Peripheral blood film.
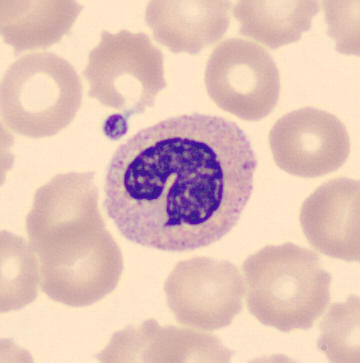

Specimen: peripheral blood film.
Morphological class: stab cell.